Bone marrow smear; image size 250×250:
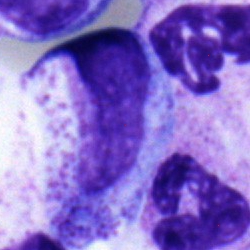
Q: Which cell type is shown here?
A: A myelocyte.